Bone marrow smear — 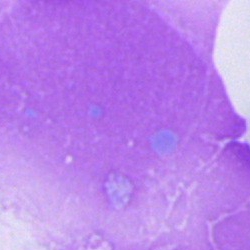 Morphology consistent with an artifact.